Bone marrow aspirate smear · May-Grünwald-Giemsa stain · cell of interest centered in the field — 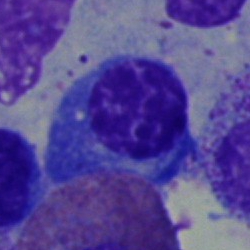 Impression → plasma cell.